100× objective, oil immersion; 400 by 400 pixels; peripheral blood smear: 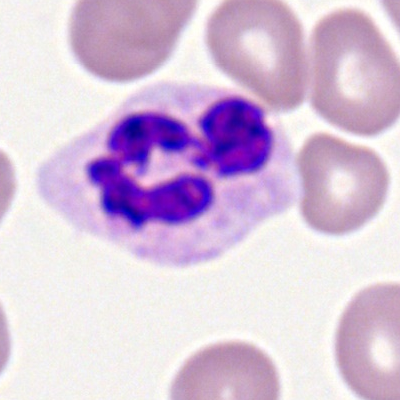

The cell shown is a segmented neutrophil.